Bone marrow aspirate smear
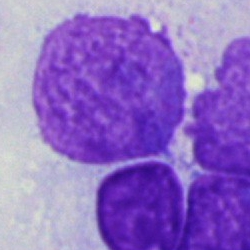 Morphological class — artifact.